Bone marrow smear
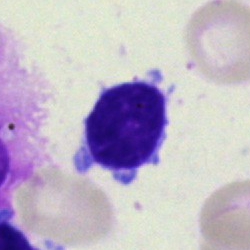 Q: What is shown here?
A: Lymphocyte.